Bone marrow aspirate smear: 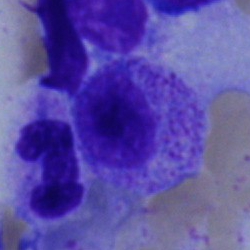
The cell is myelocyte.